MGG-stained. Bone marrow smear. Single-cell crop:
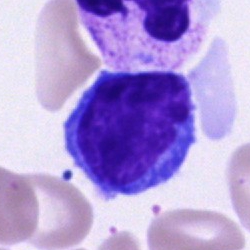The morphological class is lymphocyte.